Bone marrow aspirate smear. 250 by 250 pixels: 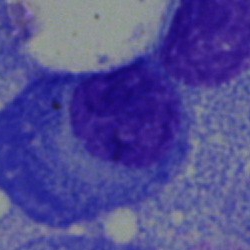Specimen: bone marrow smear.
Morphological class: plasmacyte.
Lineage: lymphoid.